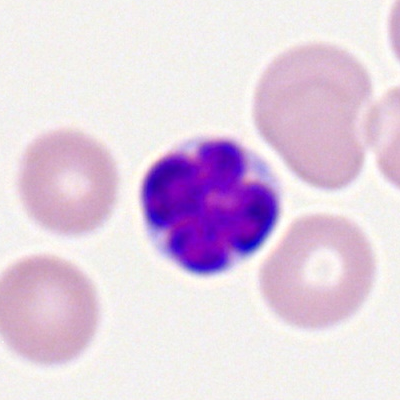

The cell shown is a typical lymphocyte.